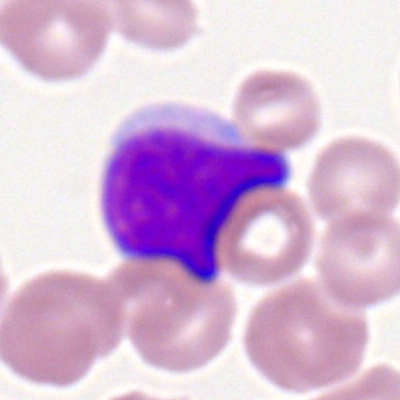

Cell type — myeloblast.